Bone marrow aspirate smear
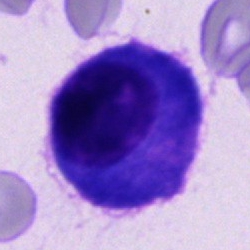
Specimen: bone marrow smear.
Classification: other cell type.